Field centered on one cell; bone marrow smear:
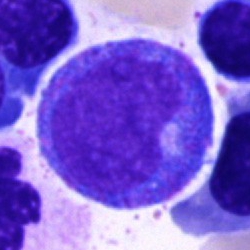 Cell = promyelocyte.